Bone marrow aspirate smear: 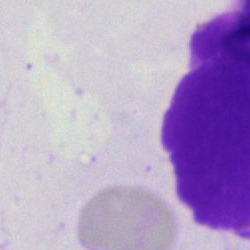Specimen: bone marrow smear.
Classification: artifact.